Bone marrow smear; 40× objective, oil immersion:
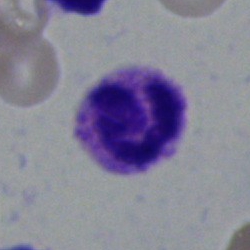Q: What is shown here?
A: This is a polymorphonuclear neutrophil.